Bone marrow smear: 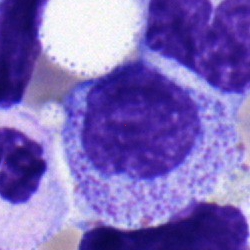This is a myelocyte.